Bone marrow smear · 40× oil immersion · 250 by 250 pixels.
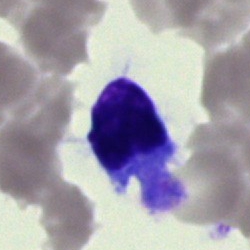

Artifact.